Cropped around one cell; bone marrow smear; Pappenheim-stained:
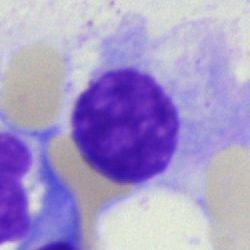 Cell type — artifact.